100× oil immersion, 14.14 px/µm. Peripheral blood smear.
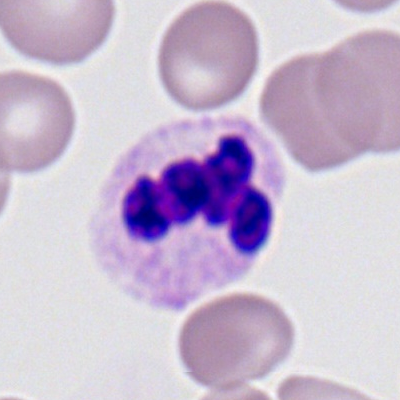

Cell: neutrophil (segmented).